Bone marrow aspirate smear. Pappenheim-stained. Image size 250×250: 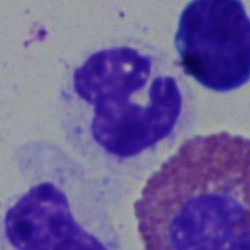{"cell_type": "segmented neutrophil"}